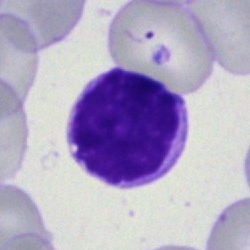

A lymphocyte on a bone marrow smear.